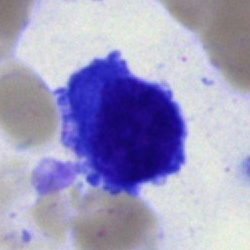

The cell type is nucleated red blood cell.